May-Grünwald-Giemsa stain; bone marrow smear: 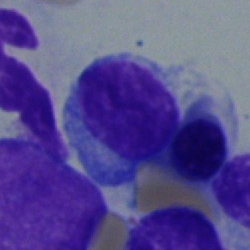 Cell type: lymphocyte.